Cropped around one cell · bone marrow smear · MGG-stained — 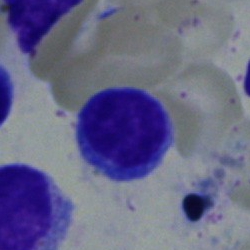The cell shown is a lymphocyte.